Bone marrow aspirate smear. 250×250. May-Grünwald-Giemsa/Pappenheim stain
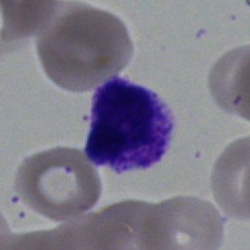Segmented neutrophil.